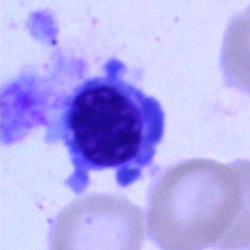
Q: Which cell type is shown here?
A: It is an erythroblast.